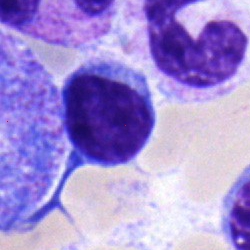Impression — lymphocyte.